Bone marrow smear · 250×250 px: 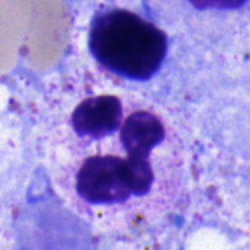 Specimen: bone marrow smear.
Morphological class: polymorphonuclear neutrophil.
Lineage: myeloid.